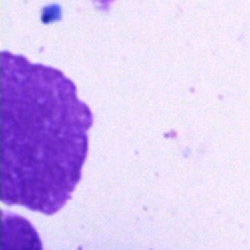

Q: What is shown here?
A: Artifact.